Bone marrow aspirate smear.
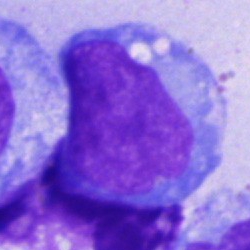

The classification is blast cell.